Bone marrow smear. May-Grünwald-Giemsa/Pappenheim stain. Brightfield, 40× oil-immersion objective
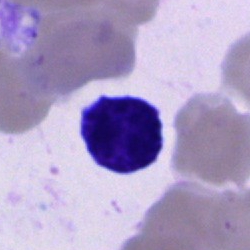

Q: What is shown here?
A: Plasmacyte.